Bone marrow smear
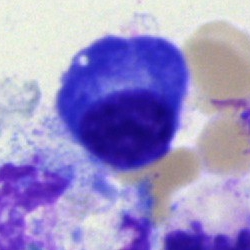Morphology — plasmacyte.